Bone marrow smear:
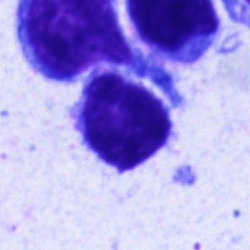

A lymphocyte.